Brightfield, 40× oil-immersion objective. Bone marrow smear — 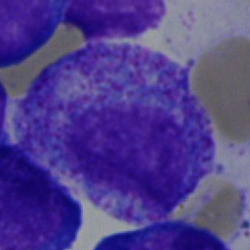

Q: What is the morphological classification of this cell?
A: Myelocyte.